40× oil immersion. Bone marrow smear — 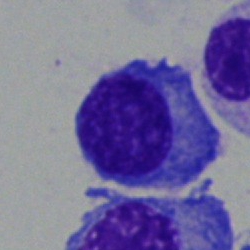
Q: What cell is this?
A: A plasma cell.